Bone marrow aspirate smear
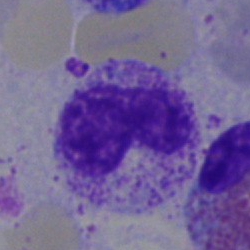
Specimen: bone marrow smear.
Cell: neutrophil (band).
Lineage: myeloid.